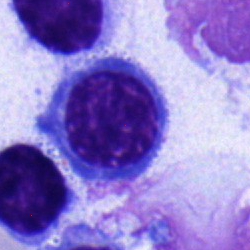 The cell is lymphocyte.